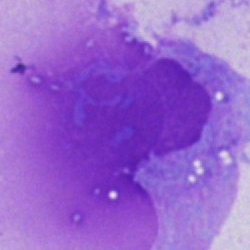

Q: What is shown here?
A: This is an artefact.